Bone marrow smear:
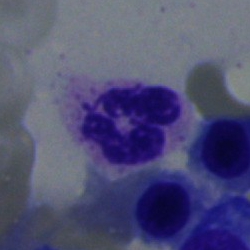Impression → neutrophil (segmented).